Field centered on one cell; bone marrow smear; May-Grünwald-Giemsa stain — 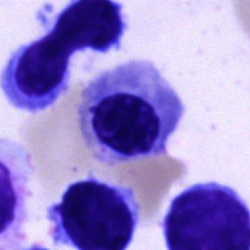Nucleated red blood cell.